Pappenheim-stained · bone marrow smear.
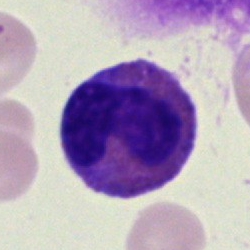

Q: What cell is this?
A: An eosinophil.